Peripheral blood film · Romanowsky stain.
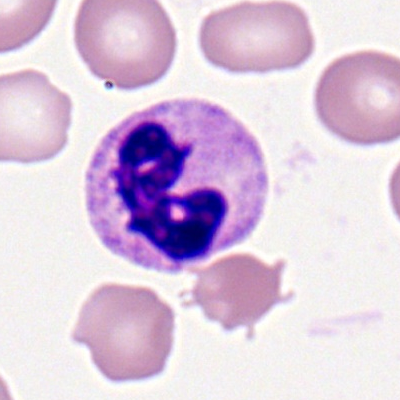 Morphological class = polymorphonuclear neutrophil.